Bone marrow aspirate smear; Pappenheim-stained
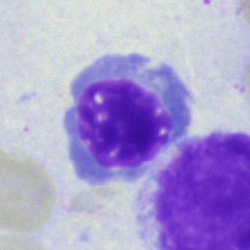Cell: normoblast.